Pappenheim-stained; bone marrow smear; image size 250×250 — 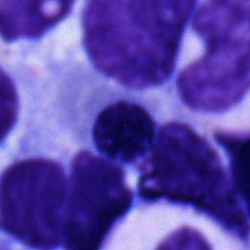

The morphological class is erythroblast.